40× objective, oil immersion · bone marrow aspirate smear · cropped around one cell
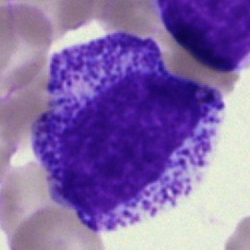Showing a myelocyte.